Bone marrow smear:
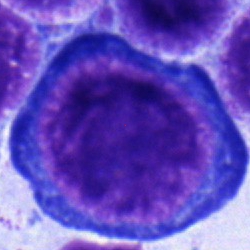

Morphology consistent with a nucleated red cell.